40× oil immersion · bone marrow smear — 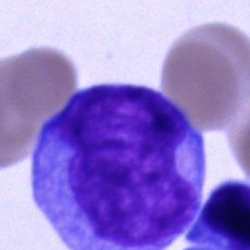
Classification = blast cell.